Bone marrow smear — 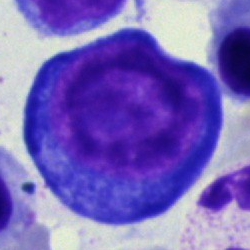

Pronormoblast.